Bone marrow aspirate smear. Field centered on one cell:
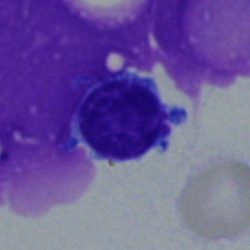Cell: lymphocyte.